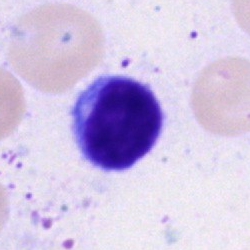Cell: lymphocyte.